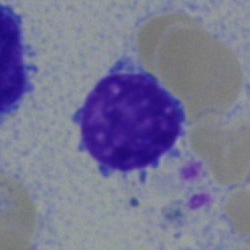

Showing a lymphocyte.